Single-cell crop; bone marrow smear: 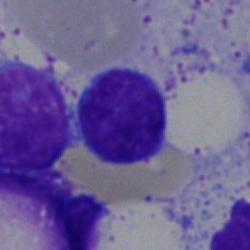

Specimen: bone marrow aspirate smear.
Classification: lymphocyte.
Lineage: lymphoid.